Bone marrow smear: 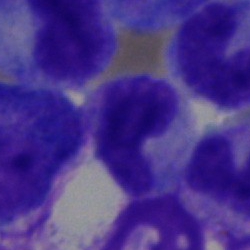

Specimen: bone marrow smear.
Classification: neutrophil (band).
Lineage: myeloid.